40× oil immersion · bone marrow aspirate smear — 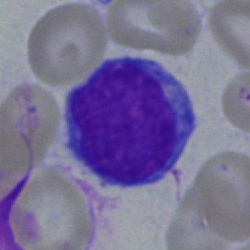
Cell type = lymphocyte.